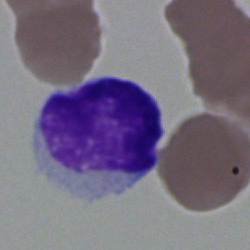 This is a lymphocyte.